Bone marrow smear.
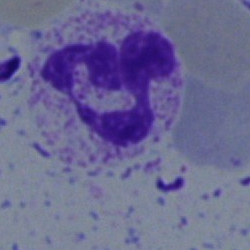Morphology → segmented neutrophil.